Bone marrow aspirate smear:
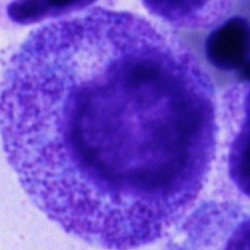Q: What is the morphological classification of this cell?
A: This is a promyelocyte.